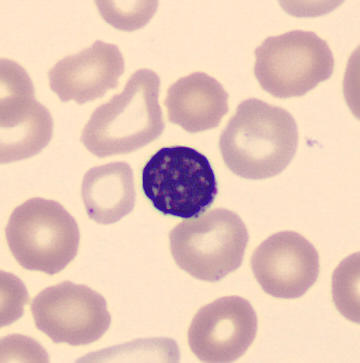

Cell: normoblast.
Acquisition: Peripheral blood smear · cropped around one cell · 360×363 px.